40× oil immersion · bone marrow aspirate smear.
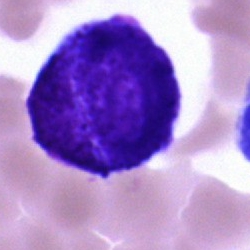 Cell: blast cell.